Bone marrow aspirate smear — 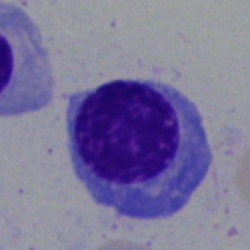 The cell shown is an erythroblast.